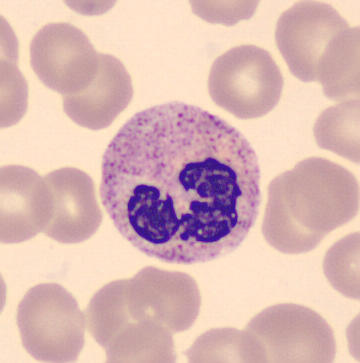
Preparation: Peripheral blood film.

Showing a polymorphonuclear neutrophil.